Bone marrow smear — 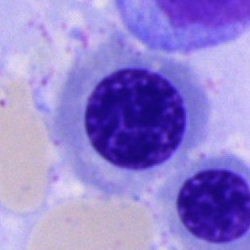
The cell shown is a normoblast.